Bone marrow smear: 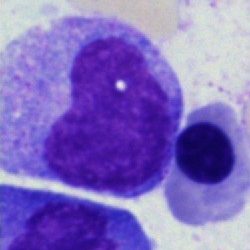
Cell type — monocyte.